May-Grünwald-Giemsa/Pappenheim stain; bone marrow smear:
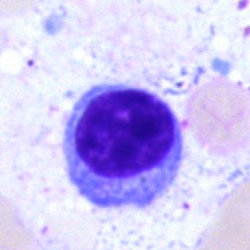 Impression → lymphocyte.